Bone marrow aspirate smear: 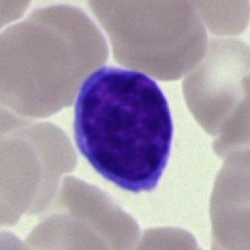
This is a lymphocyte.